250×250 px. Bone marrow smear — 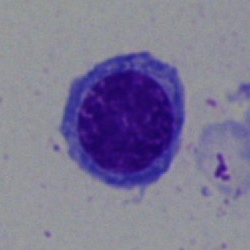Specimen: bone marrow aspirate smear.
Classification: nucleated red blood cell.
Lineage: erythroid.